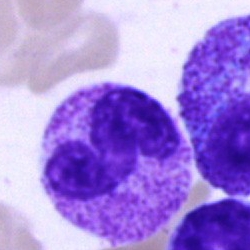
Showing a neutrophil (band).